Bone marrow smear: 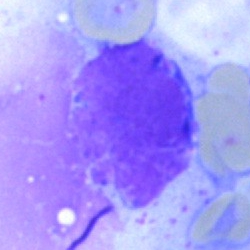 Specimen: bone marrow aspirate smear.
Cell type: artifact.